Bone marrow smear; 250×250.
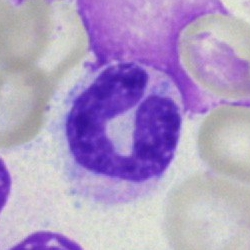 Impression — segmented neutrophil.